250×250 px · single-cell crop · bone marrow aspirate smear.
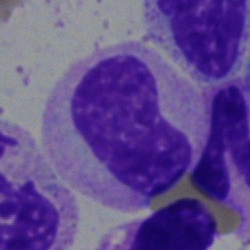Cell type — stab cell.